Brightfield microscopy, 40× oil immersion. Bone marrow aspirate smear.
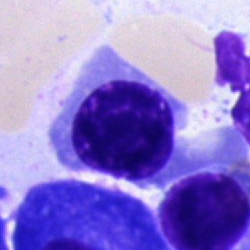 Morphology consistent with a nucleated red cell.